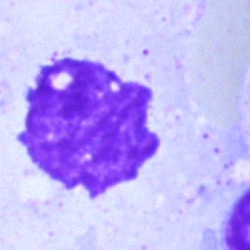Q: What is shown here?
A: It is an artefact.